Brightfield, 40× oil-immersion objective. Bone marrow smear. Single-cell crop
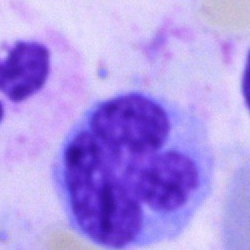Specimen: bone marrow aspirate smear.
Cell: monocyte.